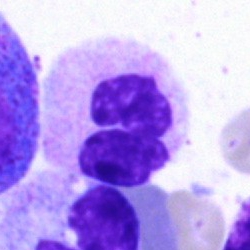

Morphological class = neutrophil (segmented).